Bone marrow aspirate smear · 250×250 px.
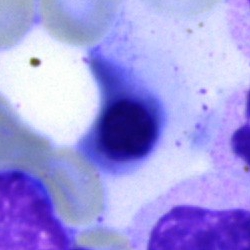 Morphology → erythroblast.